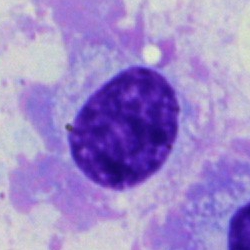Specimen: bone marrow smear.
Cell: plasmacyte.